40× objective, oil immersion. MGG-stained. Bone marrow aspirate smear: 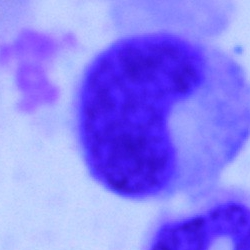
Cell: neutrophil (band).